Bone marrow aspirate smear. Brightfield, 40× oil-immersion objective. May-Grünwald-Giemsa/Pappenheim stain.
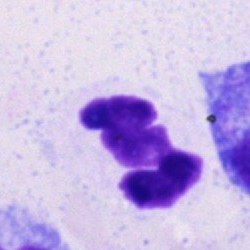Segmented neutrophil.